Bone marrow aspirate smear.
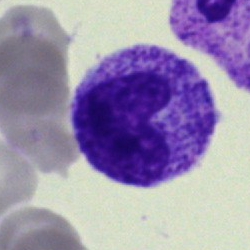 Q: What is shown here?
A: It is a metamyelocyte.